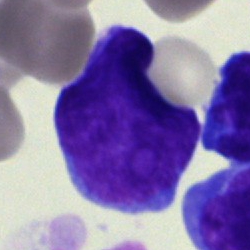
Specimen: bone marrow aspirate smear.
Morphological class: blast.